250×250; bone marrow smear
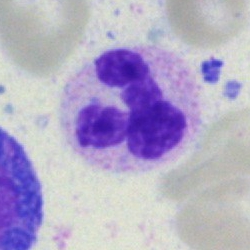
Specimen: bone marrow aspirate smear.
Morphological class: segmented neutrophil.